Peripheral blood film:
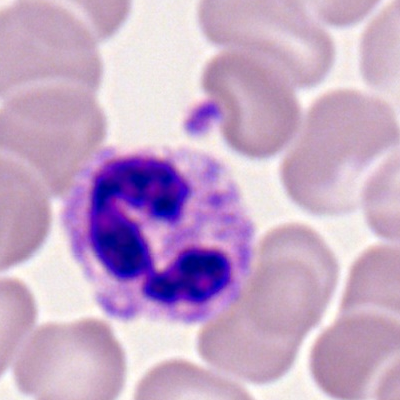
A polymorphonuclear neutrophil.